Single-cell crop · bone marrow smear.
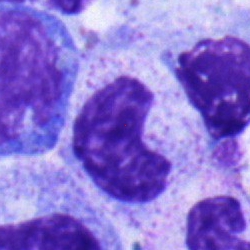 Morphological class — metamyelocyte.